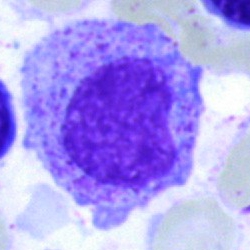

Bone marrow smear showing a progranulocyte.